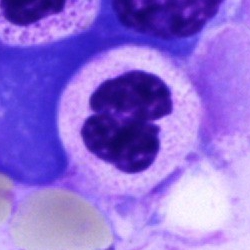

Cell — segmented neutrophil.